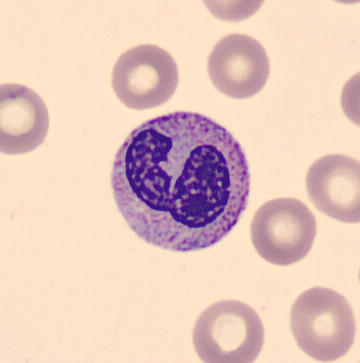Specimen: peripheral blood film.
Morphological class: band-form neutrophil.
Lineage: myeloid.